Pappenheim-stained. Bone marrow aspirate smear: 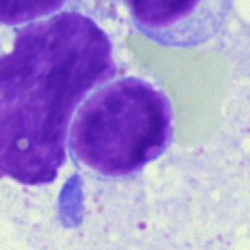

{"cell_type": "artefact"}